Peripheral blood smear.
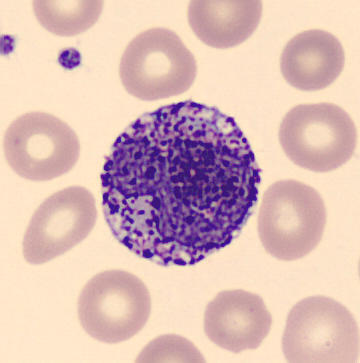 This is a basophilic granulocyte.